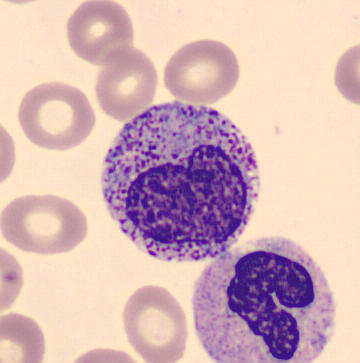
Morphological class = myelocyte.
Acquisition: Single-cell crop; 360×363; peripheral blood smear.